40× objective, oil immersion; bone marrow smear; image size 250×250:
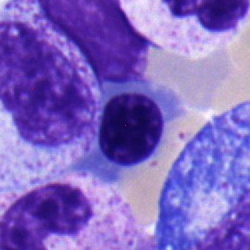
Q: Which cell type is shown here?
A: This is a nucleated red cell.